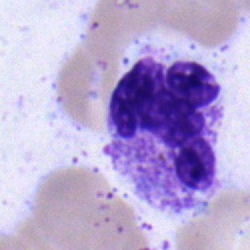

Morphology — neutrophil (segmented).